Image size 250×250 · bone marrow aspirate smear · MGG-stained:
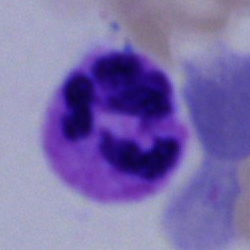

Q: What type of cell is this?
A: It is a polymorphonuclear neutrophil.